Bone marrow smear
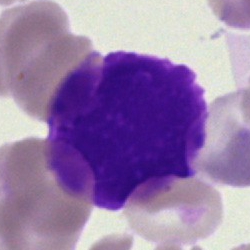 Morphology consistent with an artifact.